MGG-stained. 250 by 250 pixels. Bone marrow aspirate smear: 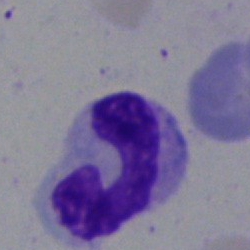

A segmented neutrophil.